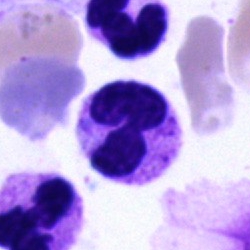
Q: What is the morphological classification of this cell?
A: A segmented neutrophil.